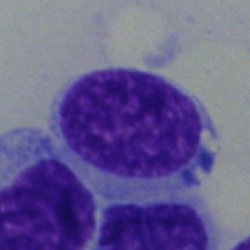 Impression → lymphocyte.